40× oil immersion. May-Grünwald-Giemsa/Pappenheim stain. Bone marrow aspirate smear.
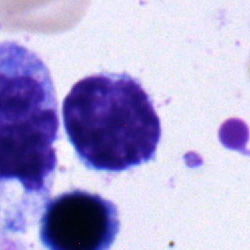Cell: lymphocyte.